Bone marrow smear:
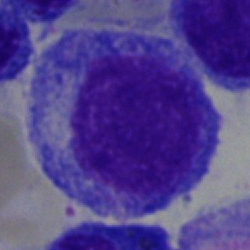A promyelocyte.